Bone marrow smear; May-Grünwald-Giemsa/Pappenheim stain; brightfield, 40× oil-immersion objective — 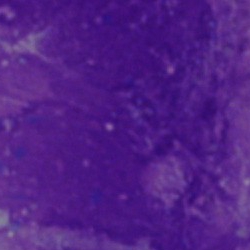
An artefact.